Bone marrow smear. Brightfield microscopy, 40× oil immersion — 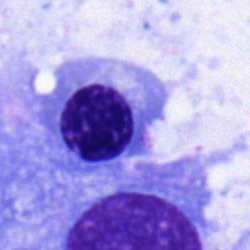

Morphological class = nucleated red cell.